Bone marrow smear — 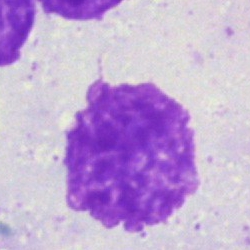The cell shown is an artifact.